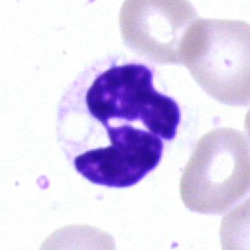

Morphology → segmented neutrophil.